Bone marrow aspirate smear:
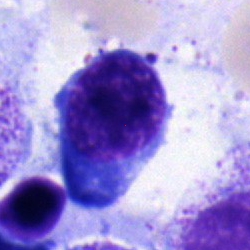Plasmacyte.